250×250 px · bone marrow aspirate smear: 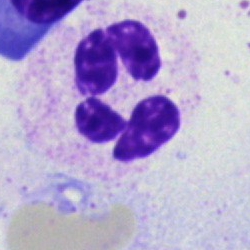
Q: Which cell type is shown here?
A: This is a segmented neutrophil.